Bone marrow aspirate smear — 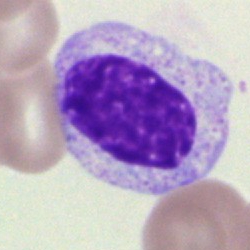Specimen: bone marrow smear.
Cell type: myelocyte.